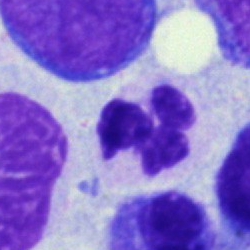

Impression → polymorphonuclear neutrophil.